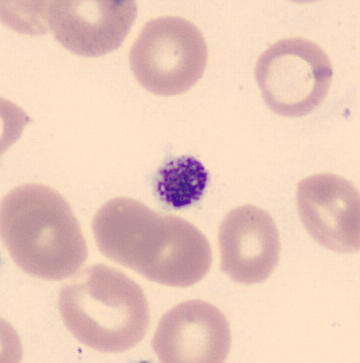
Acquisition: Peripheral blood film.
{"cell_type": "thrombocyte"}